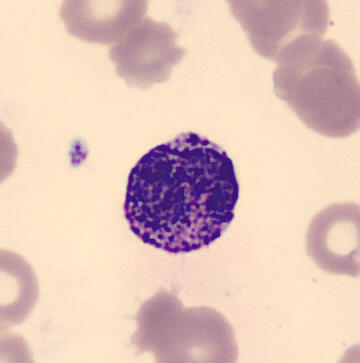 Specimen: peripheral blood film.
Morphological class: basophilic granulocyte.